May-Grünwald-Giemsa stain · bone marrow aspirate smear:
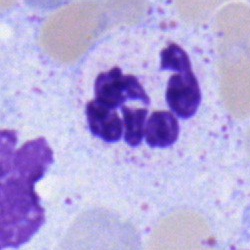 Morphological class — segmented neutrophil.